Peripheral blood film; 400×400 px
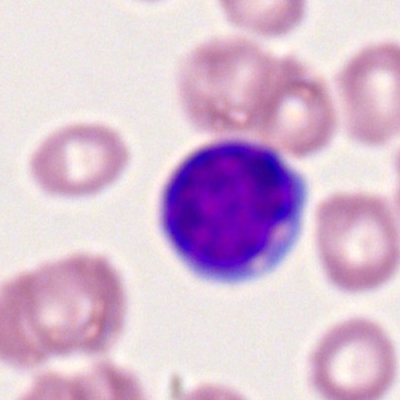
The cell shown is a lymphocyte.